Bone marrow smear · image size 250×250: 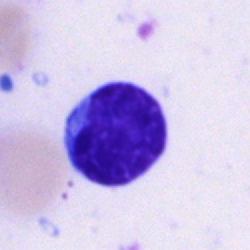

Cell at the center identified as a lymphocyte.